Bone marrow aspirate smear; image size 250×250.
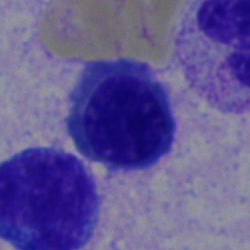The classification is erythroblast.